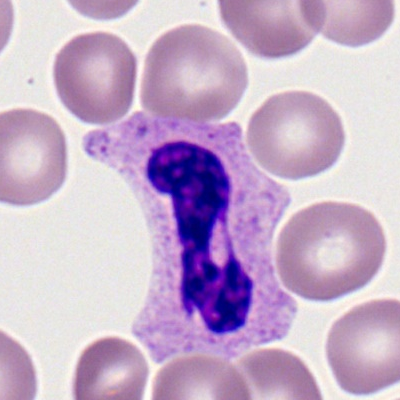

Cell — polymorphonuclear neutrophil.